Bone marrow aspirate smear; 40× objective, oil immersion
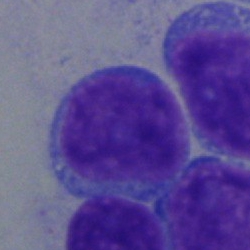Showing a lymphocyte.